Cropped around one cell · bone marrow aspirate smear:
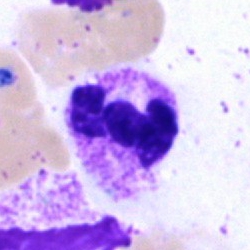Morphology consistent with a neutrophil (segmented).